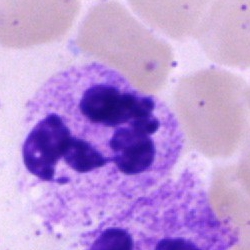
Segmented neutrophil.